Bone marrow smear. May-Grünwald-Giemsa stain. Image size 250×250: 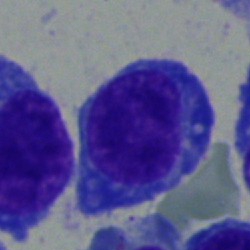
Q: What is shown here?
A: It is a plasma cell.